Bone marrow aspirate smear — 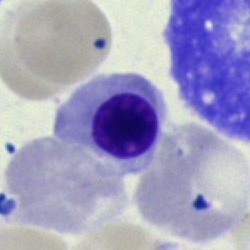Specimen: bone marrow smear.
Classification: nucleated red blood cell.
Lineage: erythroid.